Bone marrow aspirate smear.
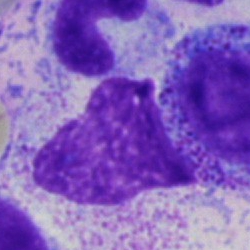
Classification = artefact.